MGG-stained; bone marrow aspirate smear: 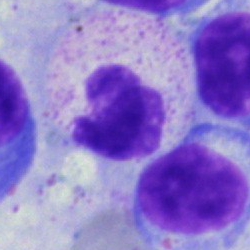
This is a polymorphonuclear neutrophil.